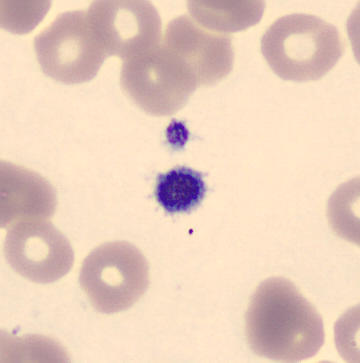
This is a platelet (thrombocyte).